Bone marrow aspirate smear
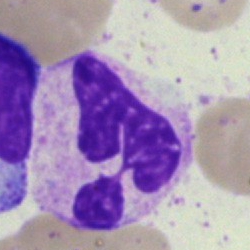Specimen: bone marrow aspirate smear.
Cell: neutrophil (segmented).